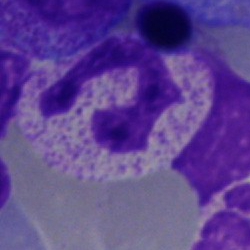 Specimen: bone marrow aspirate smear.
Cell: neutrophil (segmented).
Lineage: myeloid.